400 by 400 pixels; peripheral blood smear; M8 digital microscope (Precipoint), 100× oil immersion — 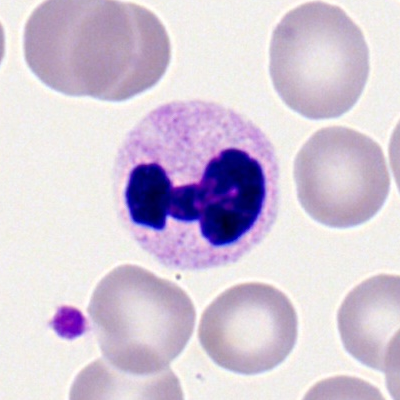The cell shown is a segmented neutrophil.